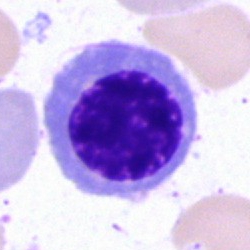
Classification — normoblast.